Bone marrow aspirate smear: 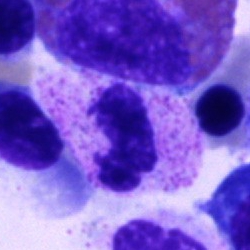
Q: What is shown here?
A: Neutrophil (band).